Bone marrow smear — 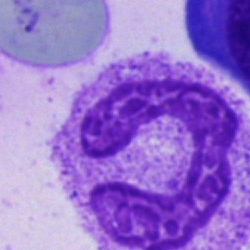

Impression → stab cell.